Bone marrow aspirate smear
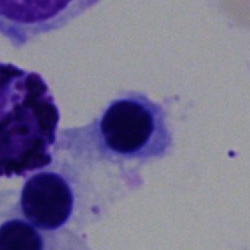
Specimen: bone marrow smear.
Morphological class: nucleated red blood cell.